Bone marrow aspirate smear; 250×250 px.
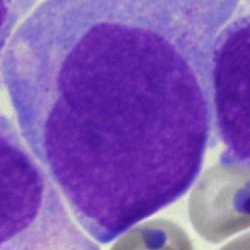Q: Identify the cell.
A: It is a blast.